Bone marrow aspirate smear; 40× objective, oil immersion.
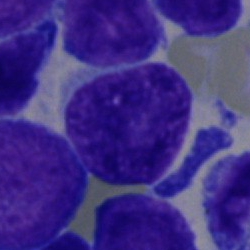
Morphology consistent with a blast cell.